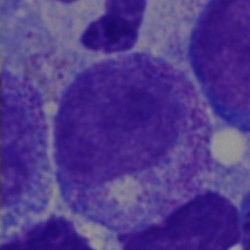

Specimen: bone marrow smear.
Cell type: myelocyte.
Lineage: myeloid.